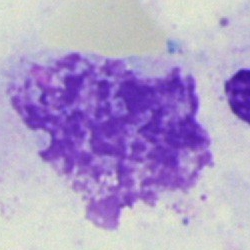
Q: What is shown here?
A: An artifact.